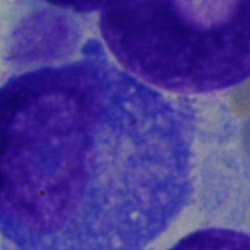Morphological class = promyelocyte.